Image size 250×250. 40× objective, oil immersion. Bone marrow smear — 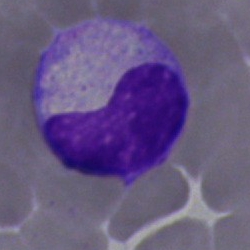The cell shown is a band-form neutrophil.